Bone marrow aspirate smear. 40× oil immersion.
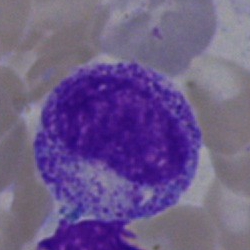{"cell_type": "myelocyte"}